Bone marrow aspirate smear; brightfield microscopy, 40× oil immersion; 250×250 px — 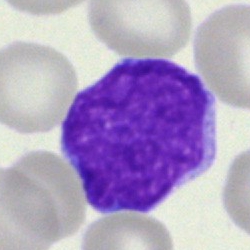

Q: What is shown here?
A: This is a blast cell.